Bone marrow aspirate smear. Pappenheim-stained. Field centered on one cell:
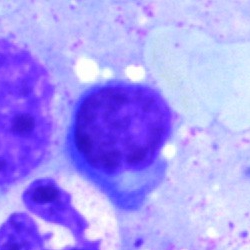
Lymphocyte.